Bone marrow smear: 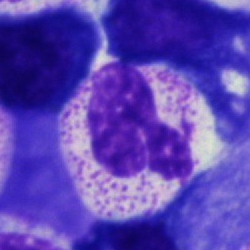Q: Identify the cell.
A: A neutrophil (segmented).